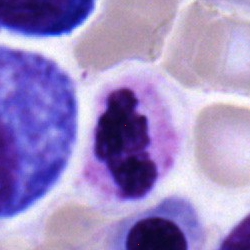
Q: What cell is this?
A: It is a polymorphonuclear neutrophil.